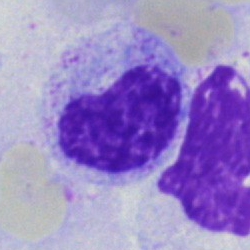

Morphological class = metamyelocyte.